Peripheral blood film: 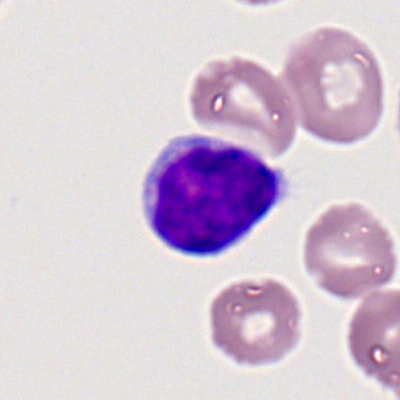

This is a lymphocyte.